Bone marrow smear.
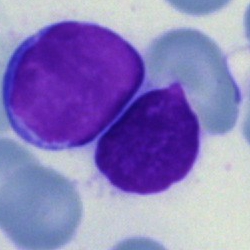 Cell = lymphocyte.